Bone marrow smear: 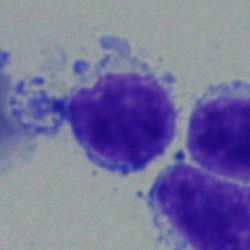
Morphology — lymphocyte.